Bone marrow aspirate smear.
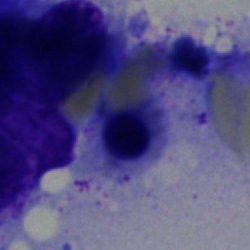 This is an erythroblast.